Peripheral blood smear · 400×400 px
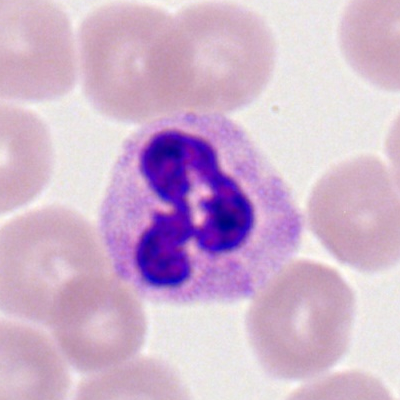 Morphological class — neutrophil (segmented).